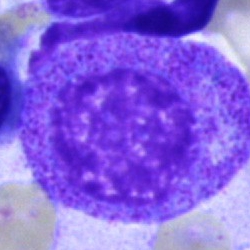Specimen: bone marrow smear.
Morphological class: myelocyte.